Peripheral blood smear.
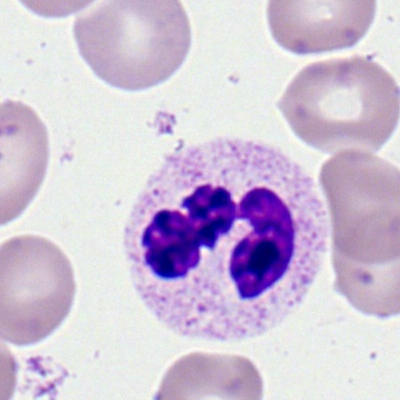 Morphological class — polymorphonuclear neutrophil.